Brightfield microscopy, 40× oil immersion · bone marrow smear.
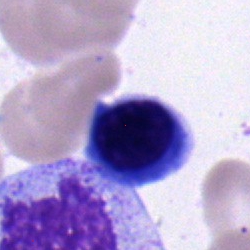

Morphology consistent with an erythroblast.